Bone marrow aspirate smear:
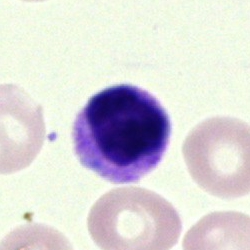{"cell_type": "artifact"}